Bone marrow aspirate smear:
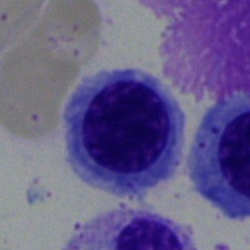 Nucleated red blood cell.